Bone marrow aspirate smear; image size 250×250.
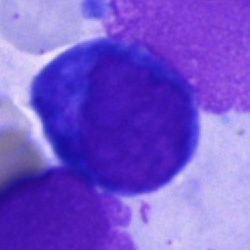A proerythroblast.